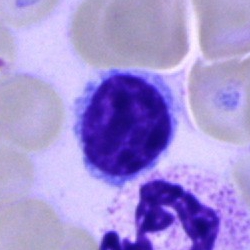A lymphocyte.